Bone marrow aspirate smear · Pappenheim-stained
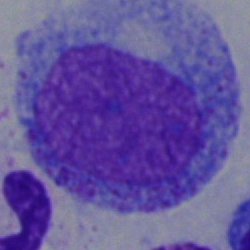

Morphology — promyelocyte.